Peripheral blood smear. Brightfield, 100× oil-immersion objective
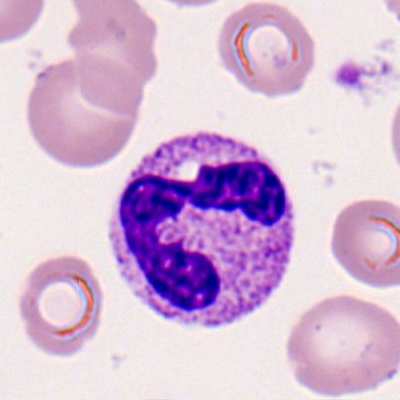
Specimen: peripheral blood film.
Cell: segmented neutrophil.
Lineage: myeloid.